Bone marrow smear: 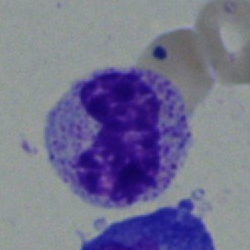 {"cell_type": "metamyelocyte", "lineage": "myeloid"}